Bone marrow smear.
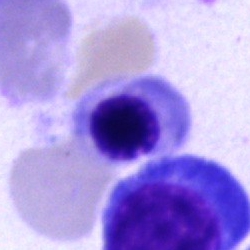Morphology consistent with a nucleated red blood cell.